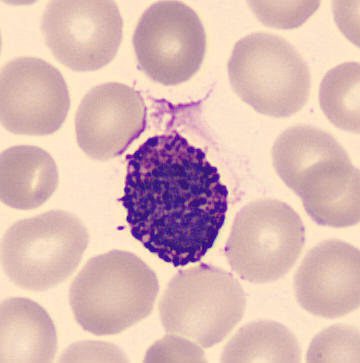
Morphology — basophilic granulocyte.
Image: Field centered on one cell; peripheral blood film; automated cell imaging (CellaVision DM96).